Cell of interest centered in the field · bone marrow smear: 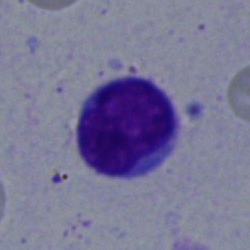Cell at the center identified as a lymphocyte.